Brightfield, 40× oil-immersion objective. Bone marrow smear
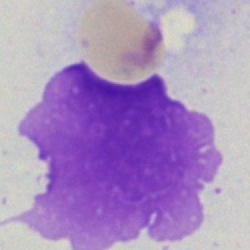Artefact.